Brightfield, 40× oil-immersion objective. 250 by 250 pixels. Bone marrow smear — 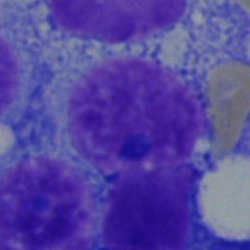
Q: What cell is this?
A: Plasma cell.